Bone marrow smear:
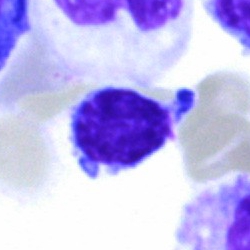

Cell — lymphocyte.